Cell of interest centered in the field · 250 by 250 pixels · bone marrow smear: 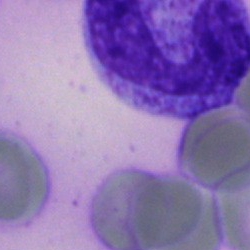 A stab cell.